Bone marrow smear
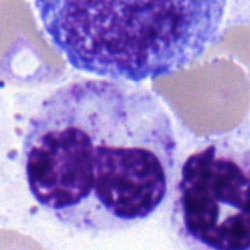
Specimen: bone marrow aspirate smear.
Cell: polymorphonuclear neutrophil.
Lineage: myeloid.